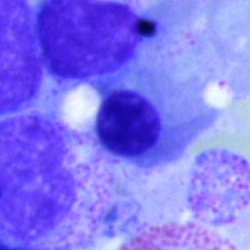

Q: What is shown here?
A: Erythroblast.